Bone marrow smear. 250 by 250 pixels.
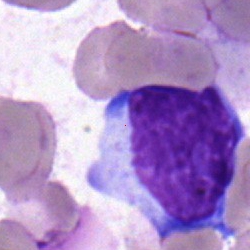
Specimen: bone marrow aspirate smear.
Classification: lymphocyte.